Brightfield, 40× oil-immersion objective; bone marrow smear:
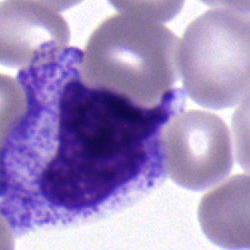
Morphological class = myelocyte.